250 by 250 pixels. Bone marrow smear: 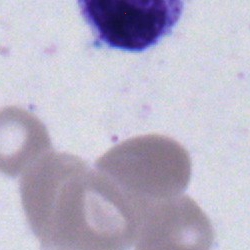

Q: What is shown here?
A: Metamyelocyte.